Bone marrow aspirate smear
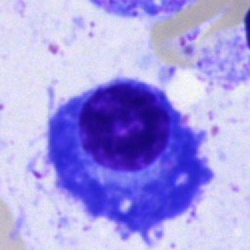
Morphology — plasmacyte.